Bone marrow aspirate smear: 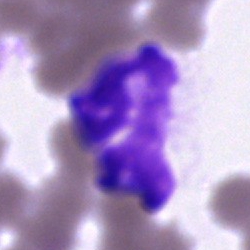 Specimen: bone marrow aspirate smear.
Morphological class: artefact.